Romanowsky-stained. Peripheral blood smear. Brightfield, 100× oil-immersion objective — 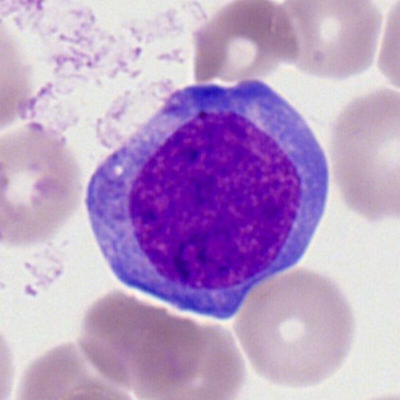

The classification is myeloblast.